Peripheral blood film.
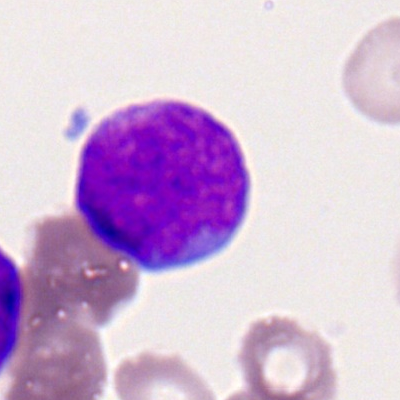 Morphological class: myeloid blast.